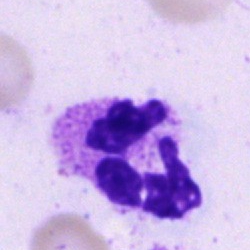
A segmented neutrophil on a bone marrow smear.